Bone marrow aspirate smear:
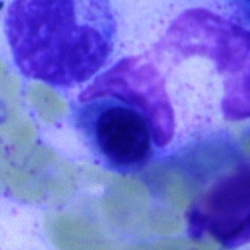 This is a nucleated red blood cell.